Bone marrow aspirate smear. Brightfield microscopy, 40× oil immersion
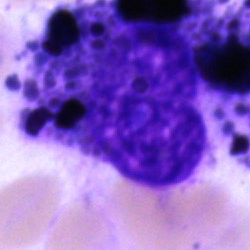
The cell shown is an artefact.